40× objective, oil immersion · bone marrow smear: 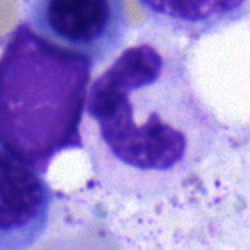

This is a neutrophil (segmented).